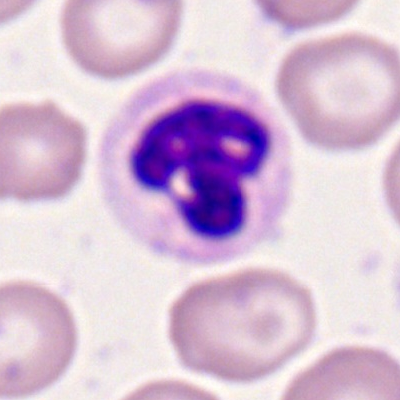Cell type = neutrophil (segmented).